Pappenheim-stained; bone marrow smear — 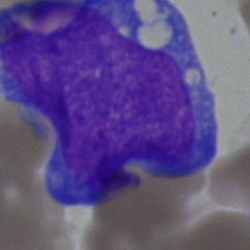 Cell type = blast.